Bone marrow smear — 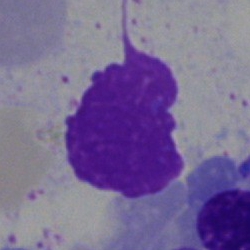
Q: What is shown here?
A: An artefact.